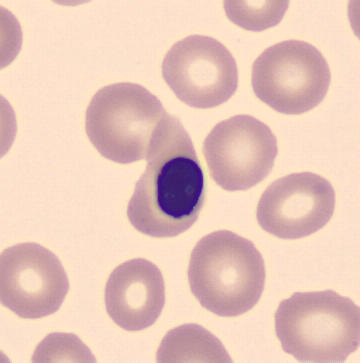
A nucleated red cell on a peripheral blood smear.